Bone marrow smear · cropped around one cell: 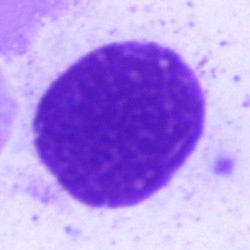Specimen: bone marrow smear.
Classification: artefact.